250 by 250 pixels; bone marrow aspirate smear; MGG-stained:
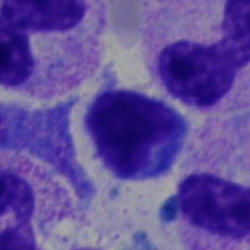
Lymphocyte.